Bone marrow aspirate smear:
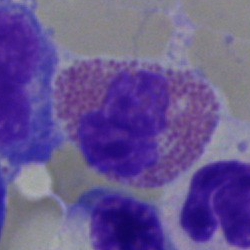

Cell: eosinophilic granulocyte.